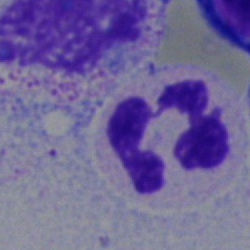
Q: Which cell type is shown here?
A: A polymorphonuclear neutrophil.